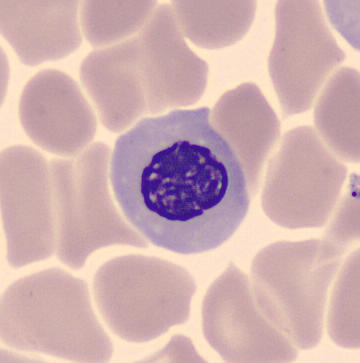

Q: What is this?
A: This is a nucleated red blood cell.
Preparation: 360×363 px · peripheral blood film · imaged on a CellaVision DM96 analyser.